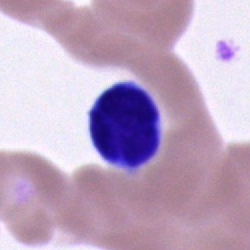
Specimen: bone marrow aspirate smear.
Morphological class: unidentifiable cell.